Bone marrow smear
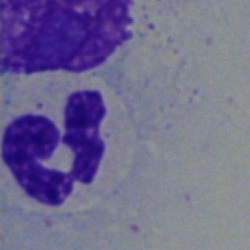
Morphology → neutrophil (segmented).